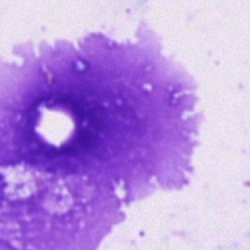 Showing an artefact.